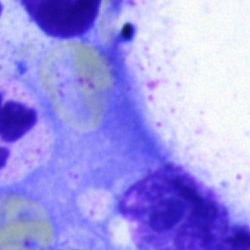
Classification — artifact.